Bone marrow aspirate smear:
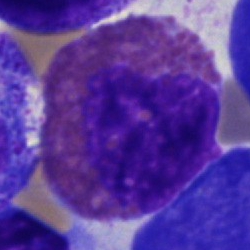Morphology → eosinophilic granulocyte.